MGG-stained; single-cell crop; bone marrow aspirate smear.
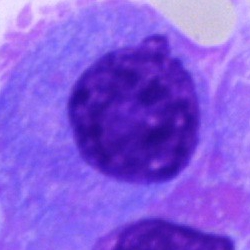

Q: What is shown here?
A: This is a plasmacyte.